Bone marrow aspirate smear
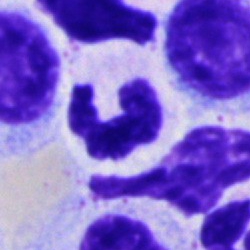 Classification — segmented neutrophil.